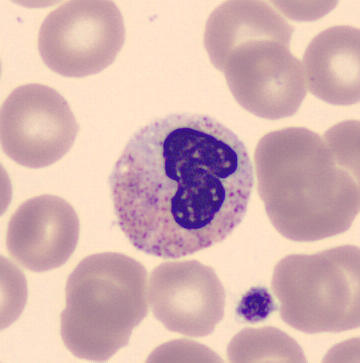
Peripheral blood film.

Band-form neutrophil.